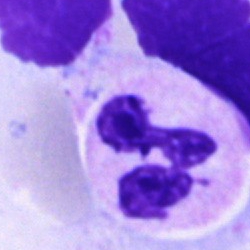
Q: What is shown here?
A: It is a neutrophil (segmented).